Peripheral blood smear. Romanowsky-stained.
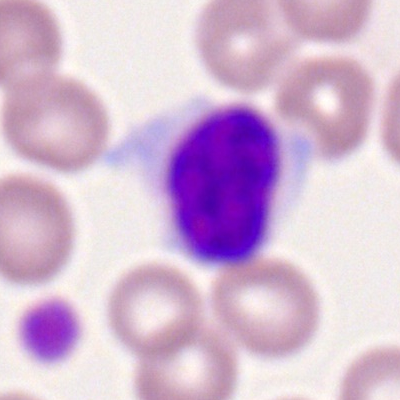 Morphology consistent with a lymphocyte.